Bone marrow smear — 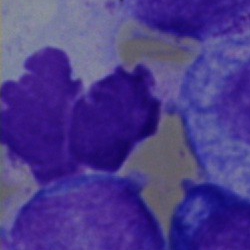Classification = artifact.